Bone marrow smear · 250×250 px
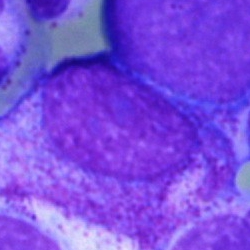

Morphological class = myelocyte.